360×363 px; MGG stain; peripheral blood film.
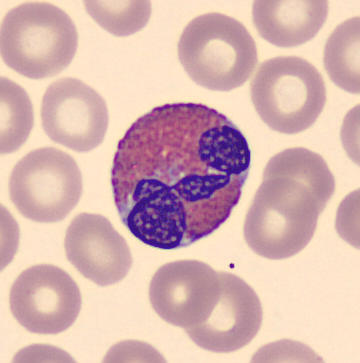

This is an eosinophil.